Bone marrow aspirate smear — 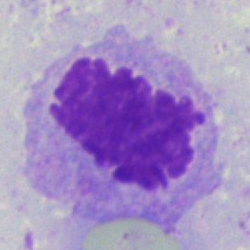

Showing an artifact.